Bone marrow aspirate smear
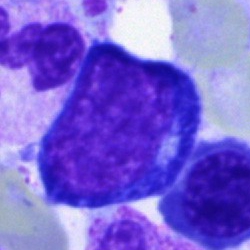
Erythroblast.